Peripheral blood smear; CellaVision DM96 digital cell image; field centered on one cell
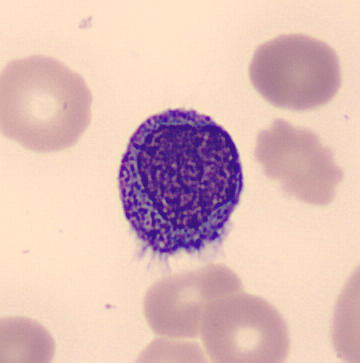 Morphology — monocyte.